Imaged on a CellaVision DM96 analyser. Peripheral blood film.
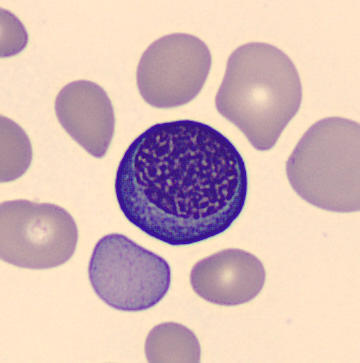 Q: What type of cell is this?
A: This is a nucleated red cell.